Bone marrow smear:
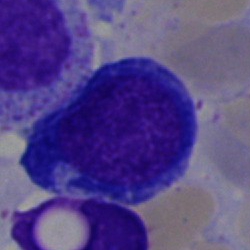

Classification — nucleated red blood cell.